250×250 px · bone marrow smear: 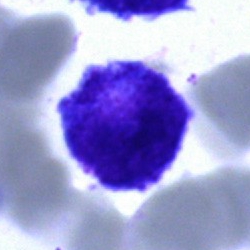

Morphology — progranulocyte.